Bone marrow aspirate smear.
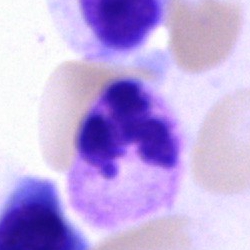Q: Which cell type is shown here?
A: Polymorphonuclear neutrophil.